Bone marrow aspirate smear:
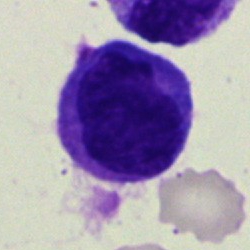 The cell is monocyte.